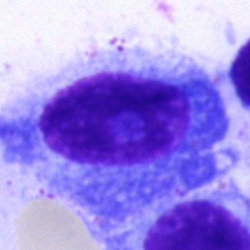 Plasma cell.